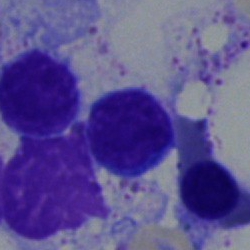
A lymphocyte on a bone marrow smear.